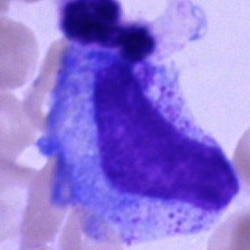 {"cell_type": "promyelocyte"}